Peripheral blood film.
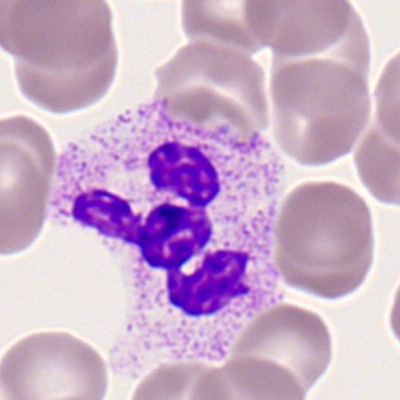Morphology — neutrophil (segmented).